Bone marrow aspirate smear: 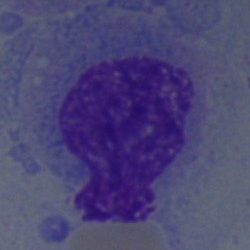Morphological class — blast.